Bone marrow aspirate smear — 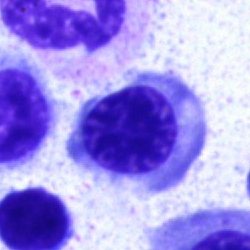

Q: What cell is this?
A: Nucleated red blood cell.